Bone marrow aspirate smear:
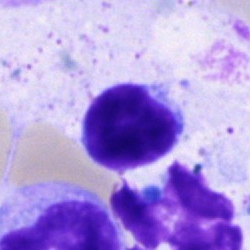
This is a lymphocyte.